Bone marrow smear.
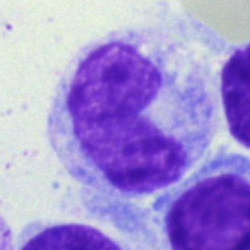Cell: monocyte.